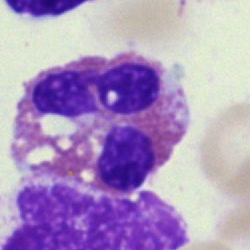Specimen: bone marrow aspirate smear.
Cell: eosinophilic granulocyte.